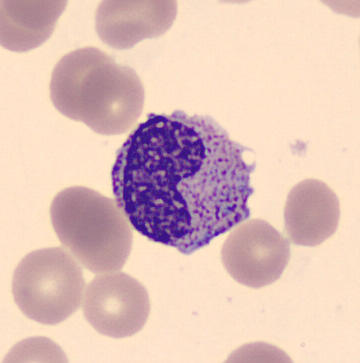 Single-cell crop from a peripheral blood smear: metamyelocyte.